Cell of interest centered in the field. Bone marrow smear. 40× oil immersion.
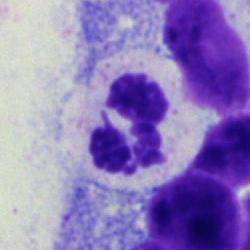The cell shown is a polymorphonuclear neutrophil.